Bone marrow smear: 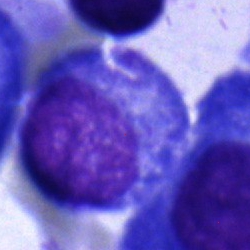
This is a plasmacyte.